Peripheral blood film. 100× oil immersion, 14.14 px/µm — 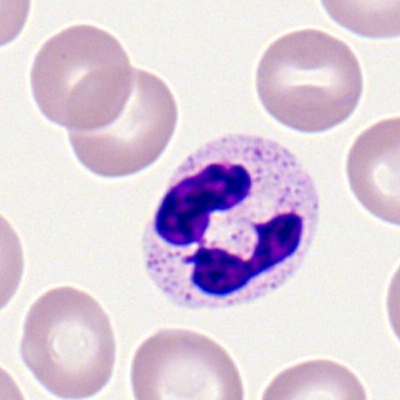 Q: What cell is this?
A: This is a polymorphonuclear neutrophil.